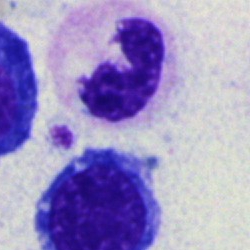
Segmented neutrophil.